Bone marrow smear
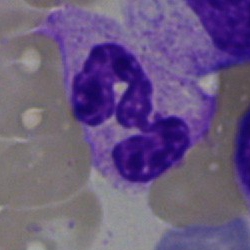
Specimen: bone marrow aspirate smear.
Cell type: neutrophil (segmented).
Lineage: myeloid.